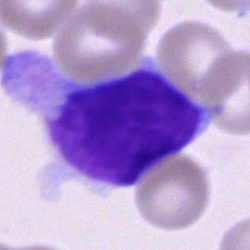
Q: What is shown here?
A: It is an unidentifiable cell.